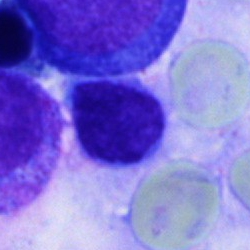Bone marrow aspirate smear, cell at the center — lymphocyte.